May-Grünwald-Giemsa stain. Bone marrow aspirate smear
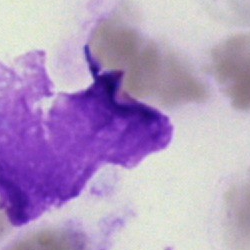

Specimen: bone marrow smear.
Cell: artifact.